Cropped around one cell; 250 by 250 pixels; bone marrow smear — 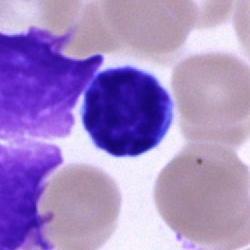 Q: Identify the cell.
A: It is a lymphocyte.